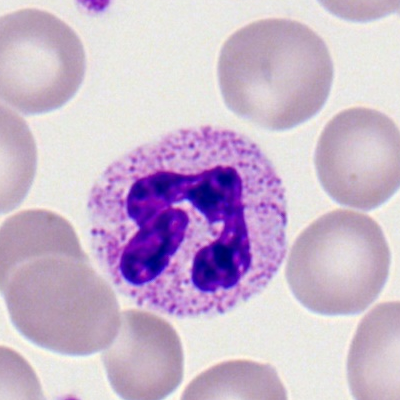

Showing a neutrophil (segmented).